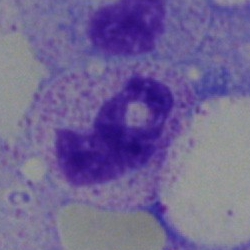
The classification is neutrophil (segmented).